Peripheral blood smear:
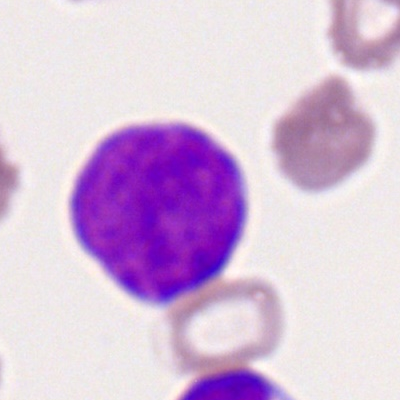 Cell — myeloblast.